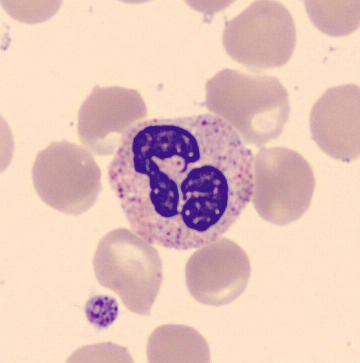Peripheral blood smear · MGG-stained. The cell shown is a neutrophil (segmented).